Bone marrow aspirate smear
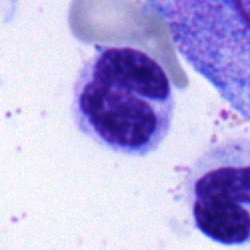 Erythroblast.